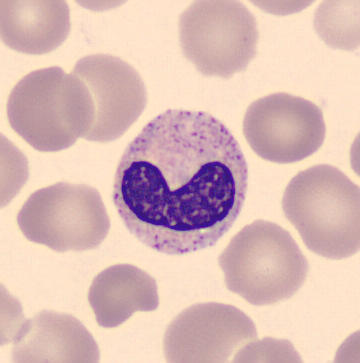 Preparation: Peripheral blood film · single-cell crop. {"cell_type": "band-form neutrophil", "lineage": "myeloid"}